Bone marrow smear; May-Grünwald-Giemsa stain.
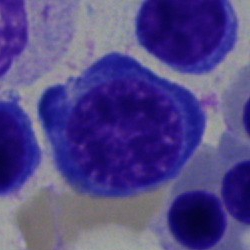

Q: Identify the cell.
A: Nucleated red blood cell.